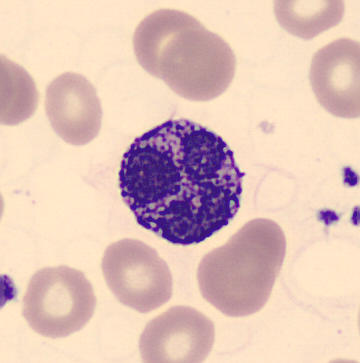Morphology — basophil.